Bone marrow smear. Brightfield microscopy, 40× oil immersion. Single-cell crop.
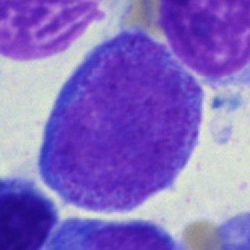
Classification — promyelocyte.